250×250. Bone marrow aspirate smear
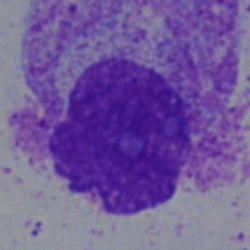

Specimen: bone marrow smear.
Cell type: progranulocyte.
Lineage: myeloid.